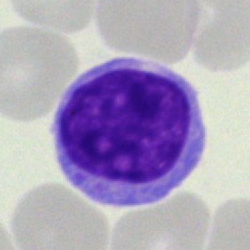 {"cell_type": "lymphocyte", "lineage": "lymphoid"}